Peripheral blood film:
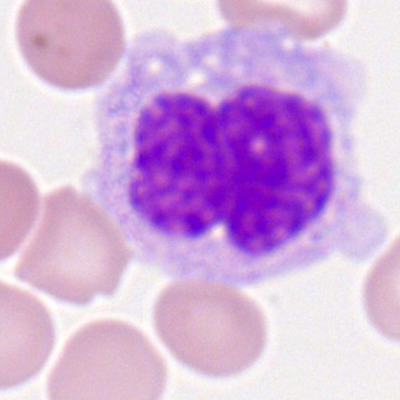 The classification is monocyte.